Bone marrow smear — 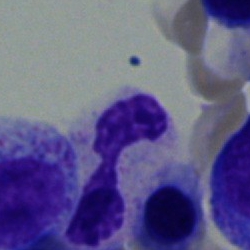Impression — polymorphonuclear neutrophil.